Bone marrow aspirate smear · single-cell crop · May-Grünwald-Giemsa/Pappenheim stain
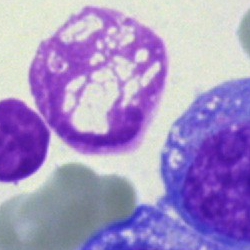

{"cell_type": "artefact"}